Field centered on one cell; MGG-stained; bone marrow smear — 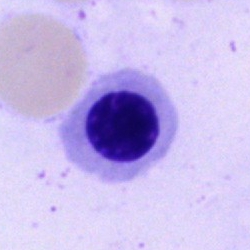{"cell_type": "normoblast", "lineage": "erythroid"}